Brightfield, 40× oil-immersion objective. 250×250. Bone marrow aspirate smear — 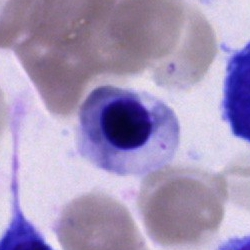The morphological class is normoblast.